Bone marrow aspirate smear:
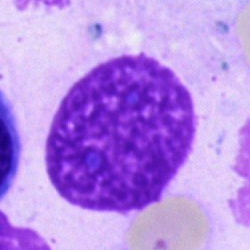Q: What is shown here?
A: It is an artifact.